Bone marrow smear: 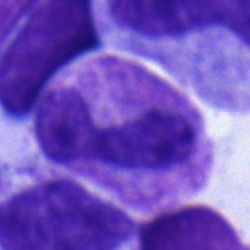Q: Which cell type is shown here?
A: It is a stab cell.